Bone marrow aspirate smear — 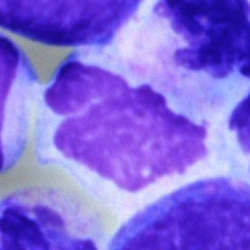{"cell_type": "artefact"}